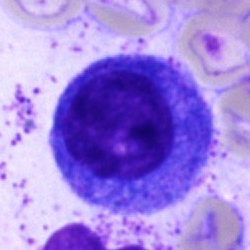

Cell — progranulocyte.